Bone marrow aspirate smear · field centered on one cell · brightfield, 40× oil-immersion objective — 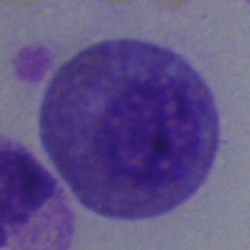

Specimen: bone marrow aspirate smear.
Classification: eosinophilic granulocyte.
Lineage: myeloid.